May-Grünwald-Giemsa stain · bone marrow smear
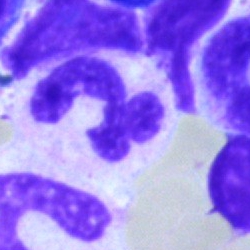 Specimen: bone marrow aspirate smear.
Cell type: segmented neutrophil.